Bone marrow aspirate smear · 250 by 250 pixels
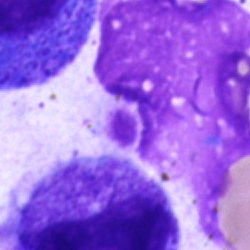
Cell = artefact.